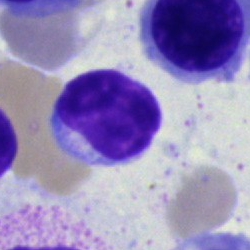
Specimen: bone marrow smear.
Cell type: lymphocyte.
Lineage: lymphoid.